Bone marrow aspirate smear — 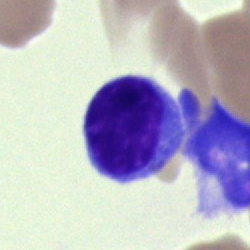 Lymphocyte.